Bone marrow aspirate smear
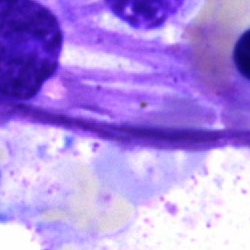

{"cell_type": "artifact"}